Bone marrow aspirate smear. Single-cell crop:
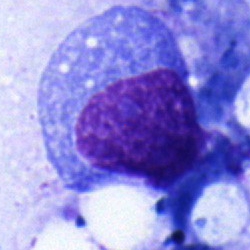 Cell — blast.